Peripheral blood smear: 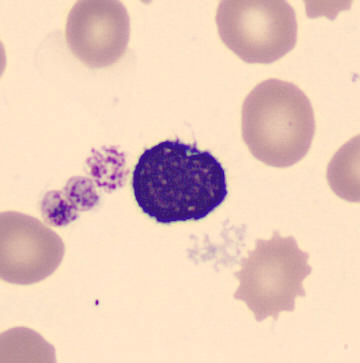

Morphology consistent with a lymphocyte.